Bone marrow aspirate smear
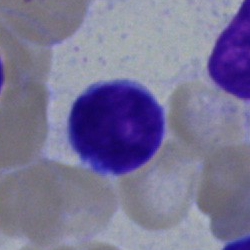Lymphocyte.